250×250; bone marrow aspirate smear; 40× objective, oil immersion — 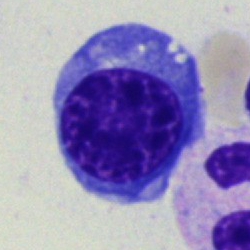

The classification is nucleated red cell.